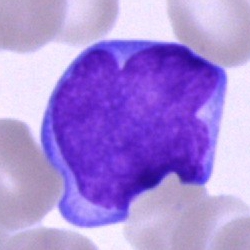
Impression — blast cell.